40× objective, oil immersion. Single-cell crop. Bone marrow aspirate smear — 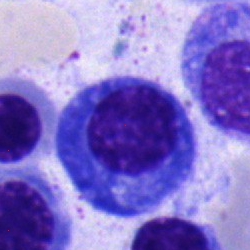Cell — plasmacyte.